Bone marrow smear
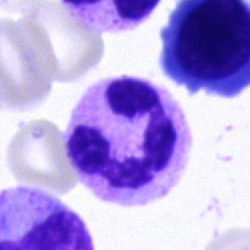

Q: What is the morphological classification of this cell?
A: This is a segmented neutrophil.